Bone marrow aspirate smear
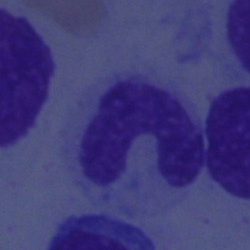

Q: What type of cell is this?
A: Stab cell.